Bone marrow aspirate smear. Field centered on one cell: 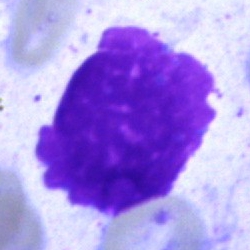

The cell shown is an artefact.